Bone marrow aspirate smear · MGG-stained
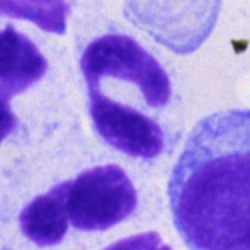 Q: What cell is this?
A: Polymorphonuclear neutrophil.